Field centered on one cell. Bone marrow smear:
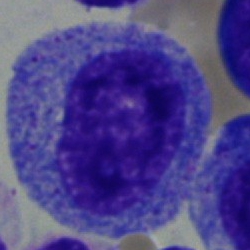

Cell at the center identified as a progranulocyte.